Bone marrow aspirate smear:
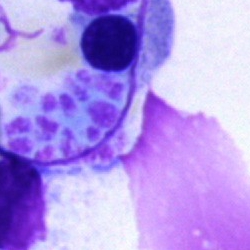
The cell shown is an artefact.